Bone marrow smear. Cell of interest centered in the field.
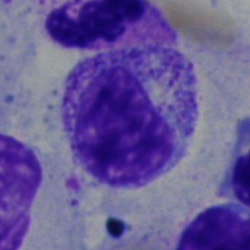Impression — myelocyte.